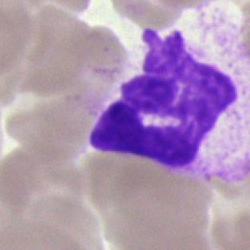 The cell is polymorphonuclear neutrophil.